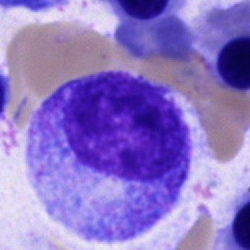 Cell type = progranulocyte.